Bone marrow aspirate smear · cell of interest centered in the field:
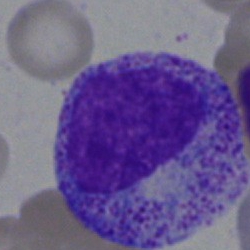Myelocyte.